Peripheral blood smear:
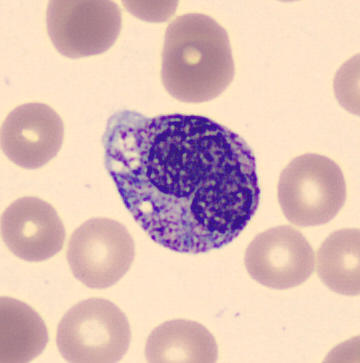Q: Which cell type is shown here?
A: It is a metamyelocyte.